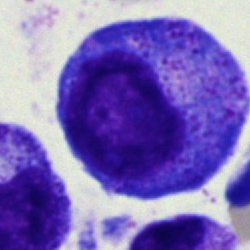Progranulocyte.